Bone marrow aspirate smear
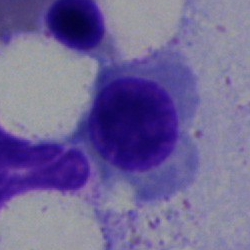

Morphology — erythroblast.